Bone marrow aspirate smear — 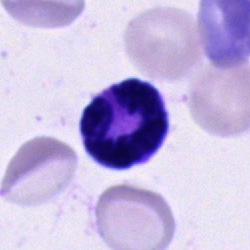
This is a polymorphonuclear neutrophil.